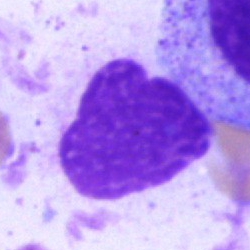

Morphology consistent with an artefact.